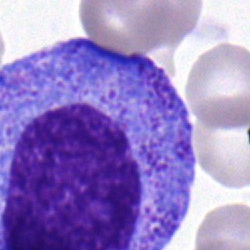

Cell type — progranulocyte.